40× oil immersion; bone marrow aspirate smear.
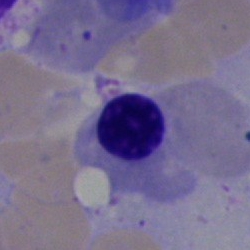

Specimen: bone marrow smear.
Cell: erythroblast.
Lineage: erythroid.